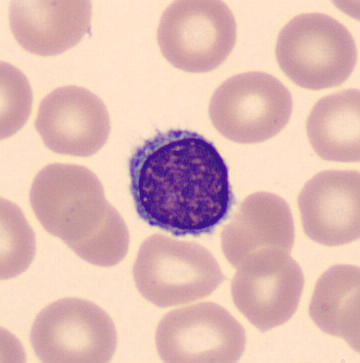
Lymphocyte.

Preparation: Peripheral blood film · cell of interest centered in the field · MGG stain.